Peripheral blood smear
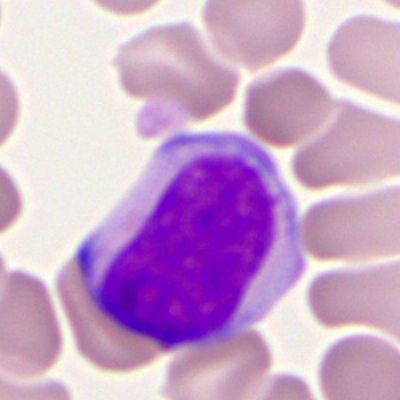 Specimen: peripheral blood smear.
Cell: myeloid blast.